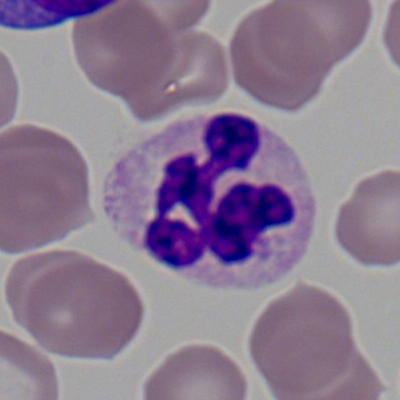
Cell type: polymorphonuclear neutrophil.